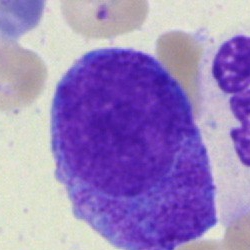
Specimen: bone marrow aspirate smear.
Classification: promyelocyte.